Bone marrow smear — 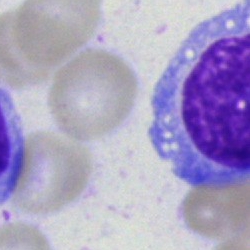

Cell = blast.